Bone marrow aspirate smear. Cell of interest centered in the field. 250×250 px
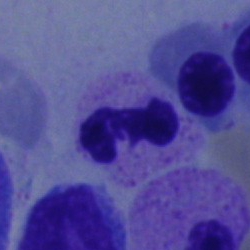The classification is neutrophil (segmented).